Bone marrow aspirate smear:
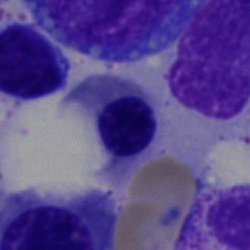

Showing a nucleated red blood cell.